Peripheral blood smear.
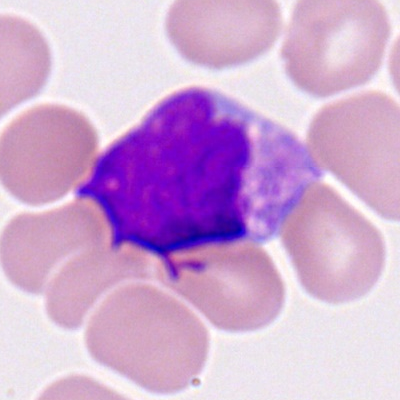Cell type = myeloid blast.